Bone marrow aspirate smear — 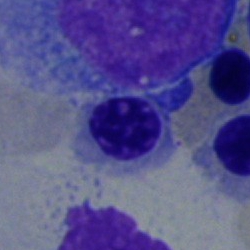

Cell type = erythroblast.